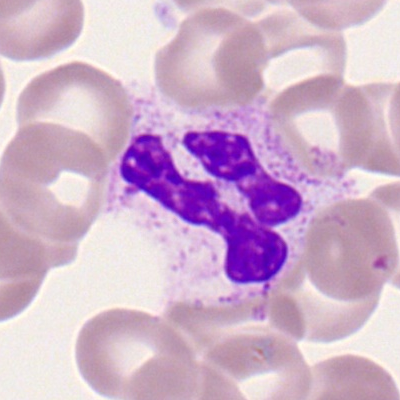

Morphological class: neutrophil (segmented).